Bone marrow smear; May-Grünwald-Giemsa stain — 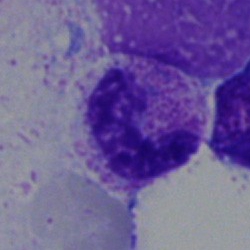

Impression — segmented neutrophil.